250×250; bone marrow smear; May-Grünwald-Giemsa/Pappenheim stain.
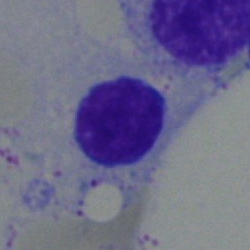 The cell is lymphocyte.